Bone marrow aspirate smear:
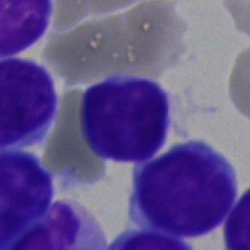 Impression — lymphocyte.